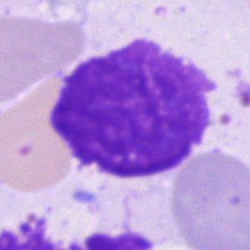 Bone marrow aspirate smear, cell at the center — artifact.